Bone marrow aspirate smear — 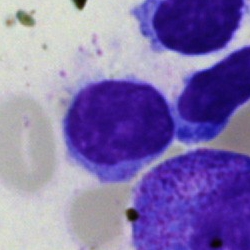
This is a lymphocyte.